Bone marrow aspirate smear:
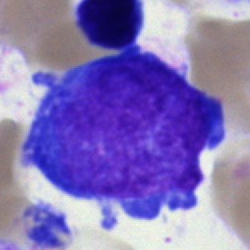 Specimen: bone marrow smear.
Cell type: blast cell.